MGG-stained; bone marrow smear — 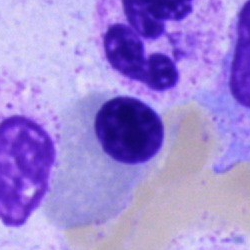 A nucleated red cell.